Bone marrow smear — 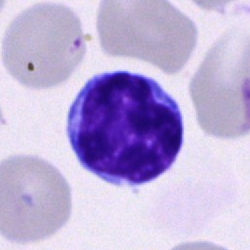 Morphology consistent with a lymphocyte.